Bone marrow aspirate smear
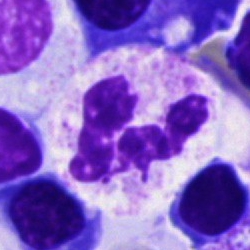Segmented neutrophil.